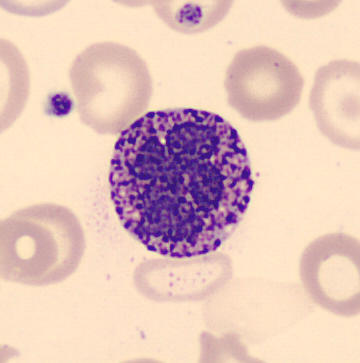

Morphological class = basophil. Preparation: Peripheral blood smear.